Bone marrow aspirate smear — 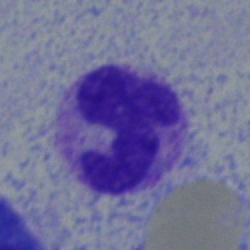

A neutrophil (segmented).